Bone marrow smear.
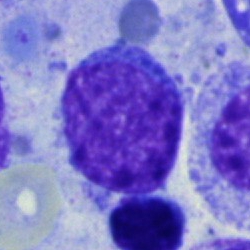 Cell — blast.